Bone marrow smear:
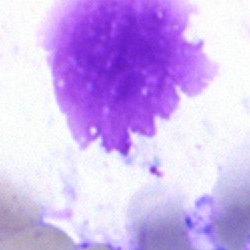

Q: What is shown here?
A: This is an artifact.